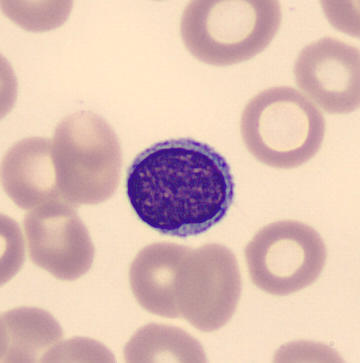

Peripheral blood smear. May Grünwald-Giemsa stain. 360 by 363 pixels.
Q: Identify the cell.
A: Lymphocyte.